Image size 250×250. Bone marrow aspirate smear
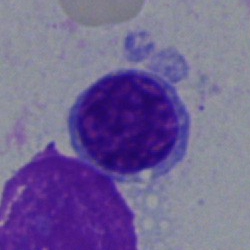 Specimen: bone marrow aspirate smear.
Cell: nucleated red blood cell.